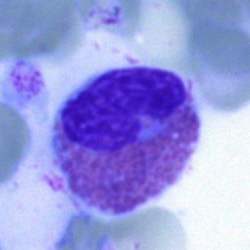 Morphological class = eosinophilic granulocyte.